Bone marrow aspirate smear; MGG-stained.
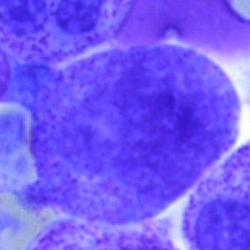
Cell — promyelocyte.